250 by 250 pixels · bone marrow aspirate smear: 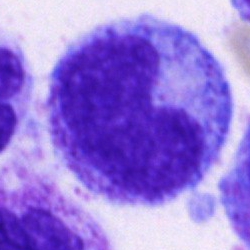
The classification is progranulocyte.